Bone marrow smear:
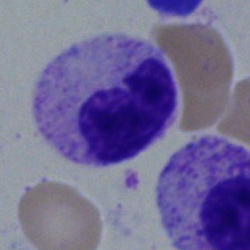
Morphology consistent with a metamyelocyte.